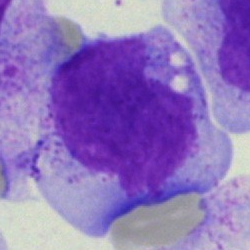Q: What type of cell is this?
A: Blast cell.